Bone marrow smear: 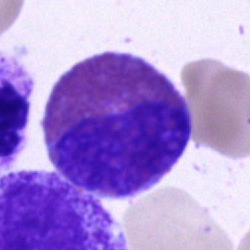
Q: What type of cell is this?
A: Eosinophilic granulocyte.